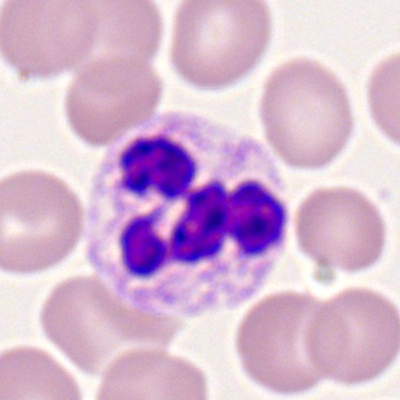This is a neutrophil (segmented).